Cell of interest centered in the field. Bone marrow aspirate smear
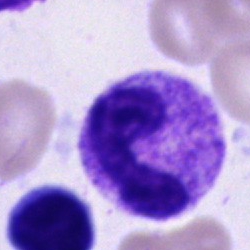
The cell shown is a neutrophil (band).